Bone marrow aspirate smear; May-Grünwald-Giemsa/Pappenheim stain: 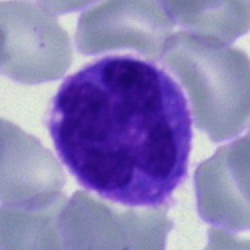

The cell is monocyte.